MGG stain · peripheral blood smear · CellaVision DM96 digital cell image — 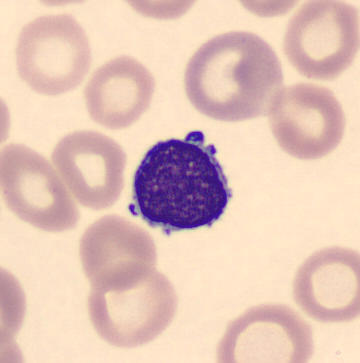 Q: What is the morphological classification of this cell?
A: A lymphocyte.